Bone marrow aspirate smear: 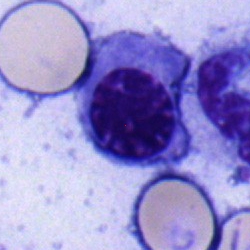Specimen: bone marrow smear.
Morphological class: nucleated red blood cell.